Peripheral blood film — 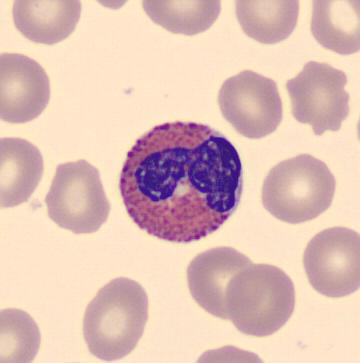Classification — eosinophilic granulocyte.